Image size 250×250; bone marrow aspirate smear
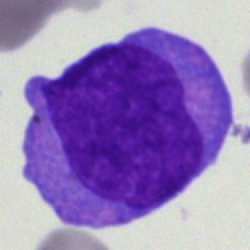 Cell type — blast.